Brightfield, 100× oil-immersion objective · peripheral blood smear — 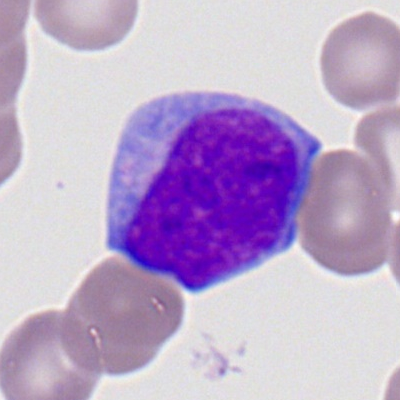 Q: What is shown here?
A: It is a myeloblast.